Bone marrow aspirate smear. MGG-stained
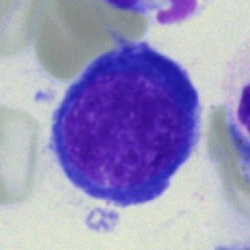Showing an erythroblast.